Bone marrow aspirate smear
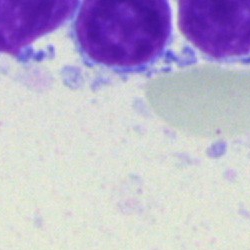 Impression — unidentifiable cell.